Bone marrow aspirate smear.
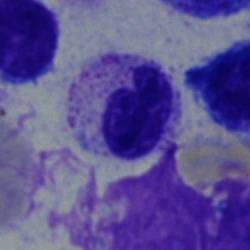Cell type — neutrophil (segmented).